Bone marrow aspirate smear · image size 250×250 · brightfield, 40× oil-immersion objective: 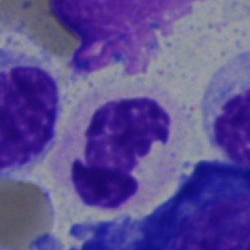
Cell at the center identified as a polymorphonuclear neutrophil.